Bone marrow smear
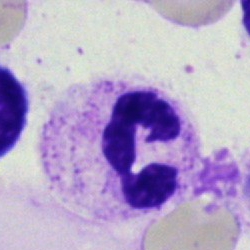 Specimen: bone marrow smear.
Morphological class: segmented neutrophil.